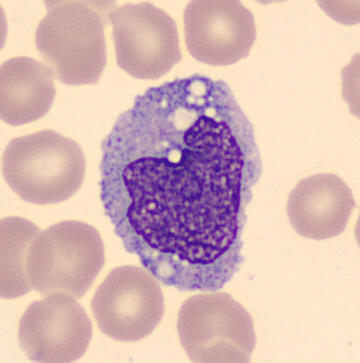

Identified as a monocyte.